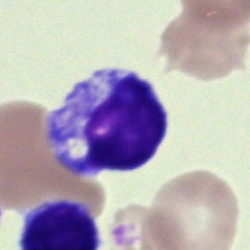 Impression — lymphocyte.